Cropped around one cell · image size 250×250 · bone marrow smear.
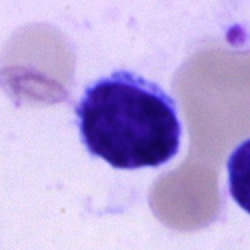Showing a lymphocyte.